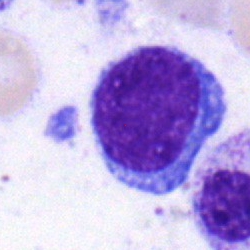Q: Identify the cell.
A: A lymphocyte.